Bone marrow smear. May-Grünwald-Giemsa/Pappenheim stain: 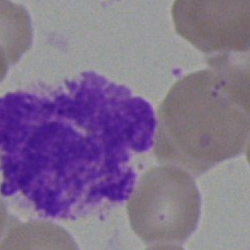

Morphological class: artefact.